Pappenheim-stained. Cell of interest centered in the field. Bone marrow aspirate smear.
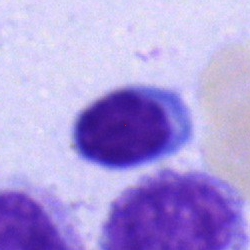Cell type = lymphocyte.